Bone marrow smear.
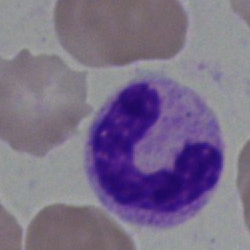
Showing a stab cell.